Bone marrow smear.
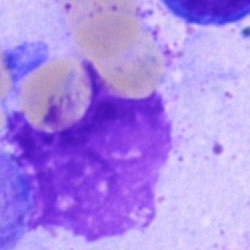 This is an artefact.